Brightfield microscopy, 40× oil immersion. Bone marrow aspirate smear — 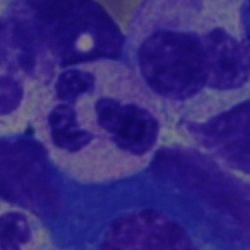
Cell at the center identified as a polymorphonuclear neutrophil.